Bone marrow aspirate smear — 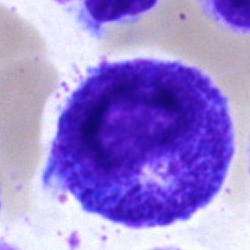
Cell at the center identified as a progranulocyte.